Bone marrow smear: 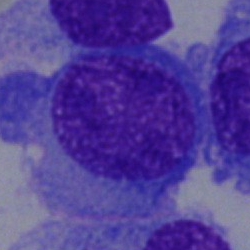Morphology consistent with a plasma cell.